Bone marrow smear: 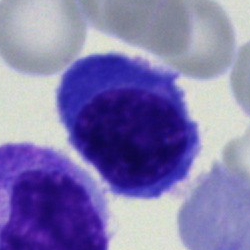Morphological class — nucleated red cell.